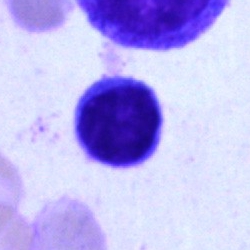Impression — lymphocyte.